Bone marrow aspirate smear: 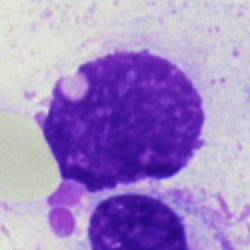

Q: What is shown here?
A: An artefact.